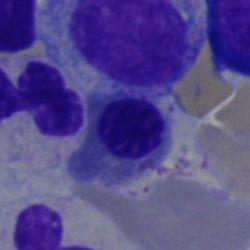 Q: Which cell type is shown here?
A: It is an erythroblast.